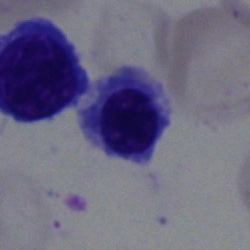

{"cell_type": "erythroblast", "lineage": "erythroid"}